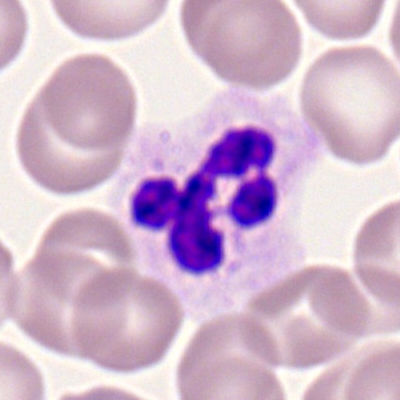
Impression — neutrophil (segmented).